250 by 250 pixels. Bone marrow aspirate smear:
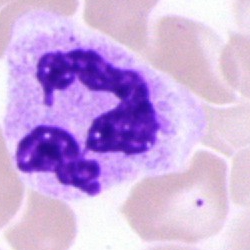

{"cell_type": "polymorphonuclear neutrophil"}